Bone marrow aspirate smear.
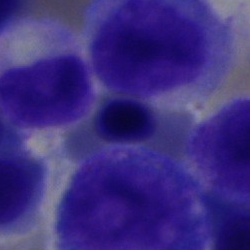

Showing a nucleated red cell.